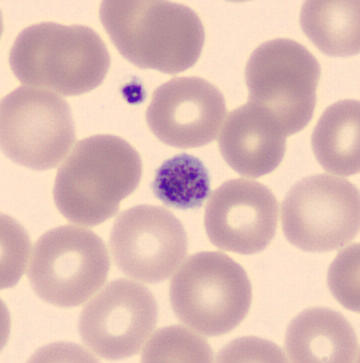
The classification is platelet (thrombocyte).